Bone marrow aspirate smear:
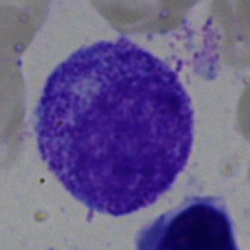{"cell_type": "progranulocyte", "lineage": "myeloid"}